40× objective, oil immersion; bone marrow aspirate smear; May-Grünwald-Giemsa/Pappenheim stain
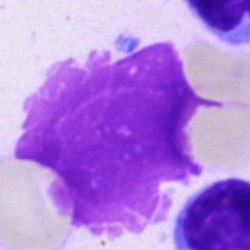The cell type is artefact.